40× oil immersion · bone marrow aspirate smear — 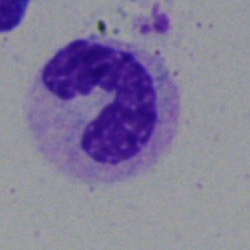

Morphological class: segmented neutrophil.